Bone marrow aspirate smear: 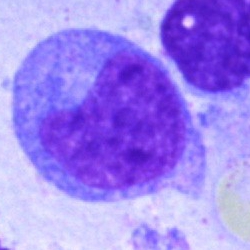 Impression → promyelocyte.